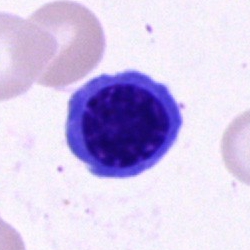Cell type: erythroblast.